Brightfield microscopy, 40× oil immersion. Bone marrow aspirate smear.
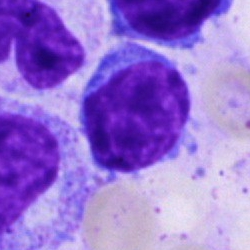 Morphology — lymphocyte.